MGG-stained. Bone marrow smear. Single-cell crop: 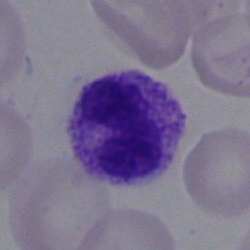
Morphology consistent with a stab cell.